May-Grünwald-Giemsa stain; bone marrow aspirate smear: 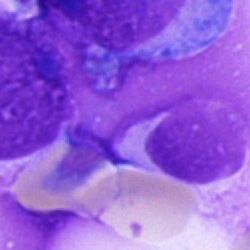Impression → artefact.